Cropped around one cell · peripheral blood film:
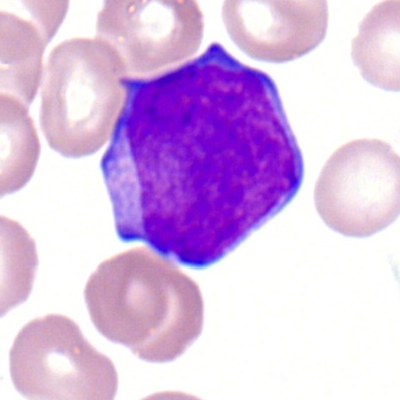 Cell at the center identified as a myeloid blast.